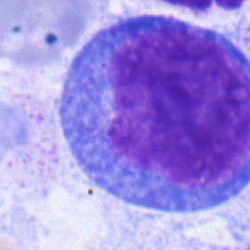

Morphology consistent with a progranulocyte.